40× objective, oil immersion. Bone marrow smear: 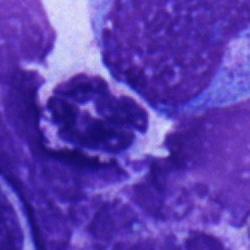
Morphology consistent with a segmented neutrophil.